Bone marrow aspirate smear.
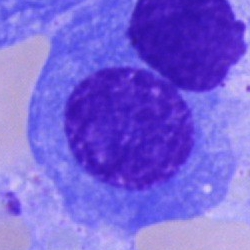Q: What is shown here?
A: Plasma cell.